Bone marrow smear: 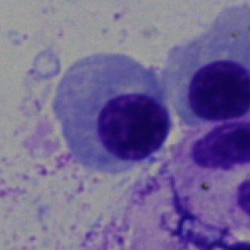

Morphology → nucleated red blood cell.